Bone marrow smear. Field centered on one cell
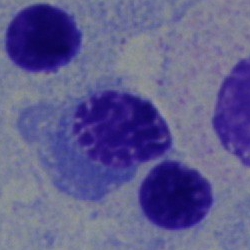

Erythroblast.